Peripheral blood smear
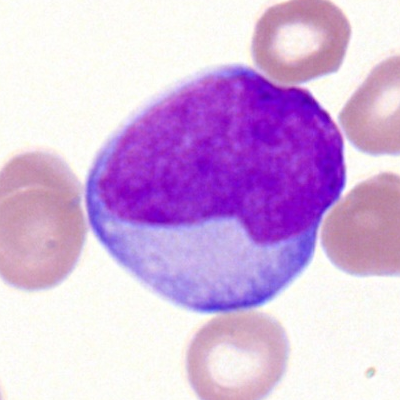
Morphological class = myeloblast.